40× oil immersion; bone marrow smear: 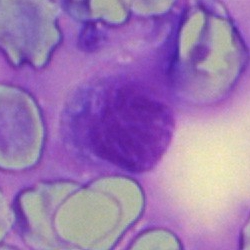 Morphological class = artefact.